Bone marrow smear.
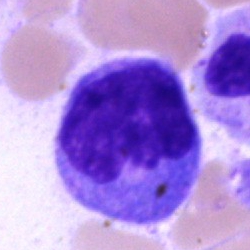 Cell — monocyte.